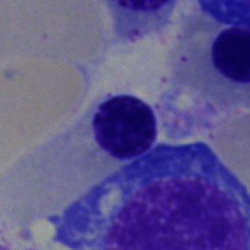 Morphology consistent with a normoblast.